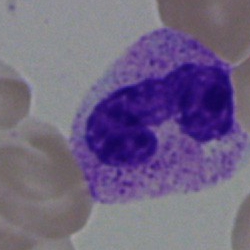

Bone marrow aspirate smear, cell at the center — band-form neutrophil.